Bone marrow smear; image size 250×250; brightfield, 40× oil-immersion objective
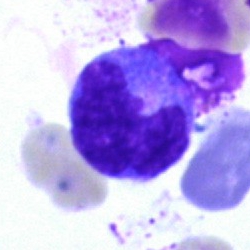

Specimen: bone marrow smear.
Morphological class: monocyte.
Lineage: myeloid.